Peripheral blood film. CellaVision DM96 digital cell image.
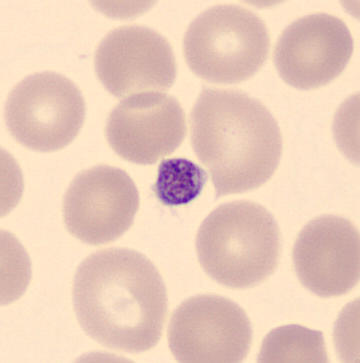Classification: thrombocyte.